Bone marrow smear — 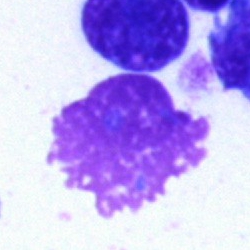

This is an artifact.